Bone marrow aspirate smear.
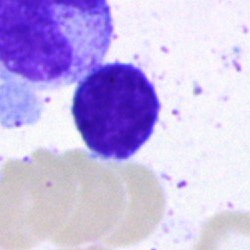
Classification: lymphocyte.